Image size 250×250 · May-Grünwald-Giemsa stain · bone marrow aspirate smear
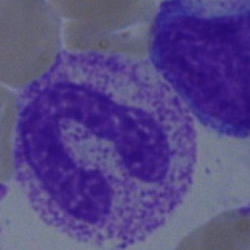
Cell type — band neutrophil.